40× objective, oil immersion. MGG-stained. Bone marrow aspirate smear: 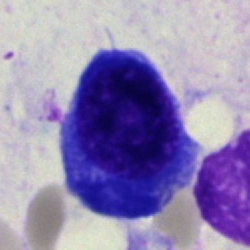
Specimen: bone marrow smear.
Morphological class: nucleated red blood cell.